Peripheral blood film. 100× objective, oil immersion. Cropped around one cell — 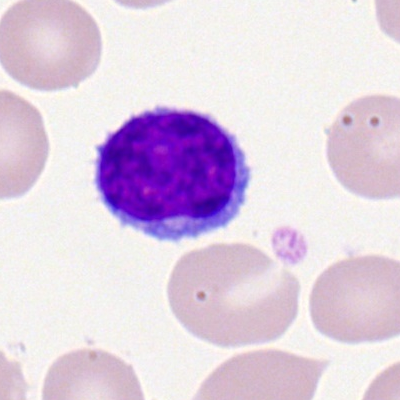
Q: What type of cell is this?
A: This is a typical lymphocyte.